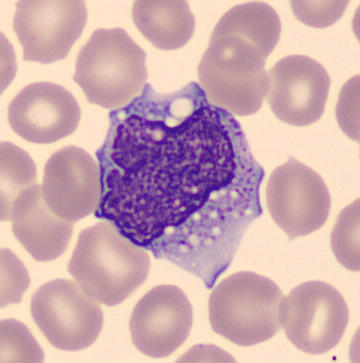
Impression → monocyte.
Image: MGG stain. Peripheral blood film.